Bone marrow smear; May-Grünwald-Giemsa/Pappenheim stain — 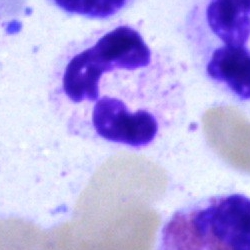This is a polymorphonuclear neutrophil.